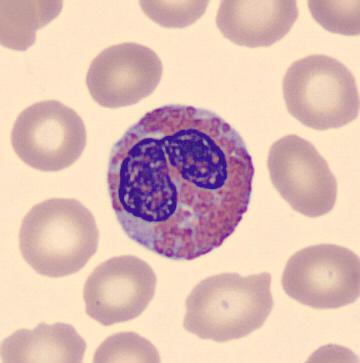 Peripheral blood film.

Identified as an eosinophil.